May-Grünwald-Giemsa stain · field centered on one cell · bone marrow aspirate smear
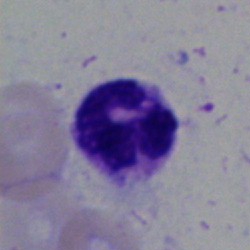
A neutrophil (segmented).